Bone marrow aspirate smear · cell of interest centered in the field.
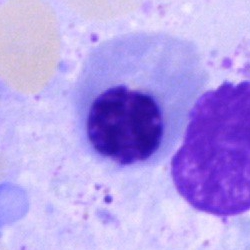
Q: What cell is this?
A: Nucleated red cell.